Bone marrow smear; 40× objective, oil immersion
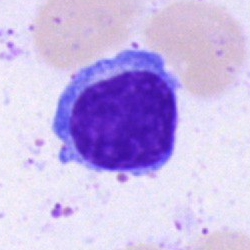Q: Identify the cell.
A: This is a lymphocyte.